Bone marrow aspirate smear; May-Grünwald-Giemsa/Pappenheim stain: 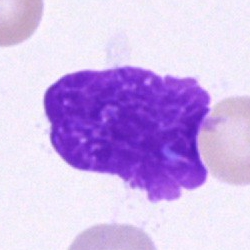 Q: What is shown here?
A: It is an artifact.